Cropped around one cell · MGG-stained · bone marrow smear:
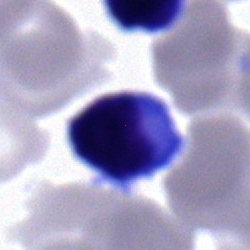 Impression — lymphocyte.